Peripheral blood smear: 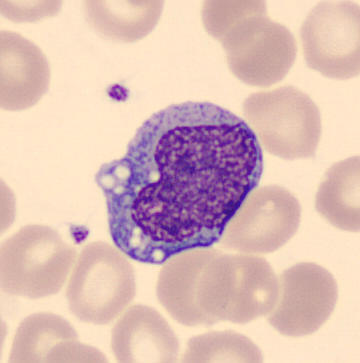

{"cell_type": "monocyte", "lineage": "myeloid"}